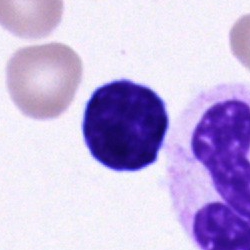 Specimen: bone marrow smear.
Classification: lymphocyte.
Lineage: lymphoid.